Brightfield, 40× oil-immersion objective. Bone marrow smear.
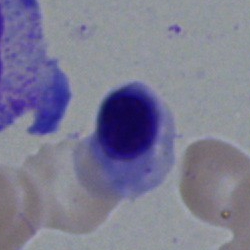

Morphology → erythroblast.